Bone marrow smear — 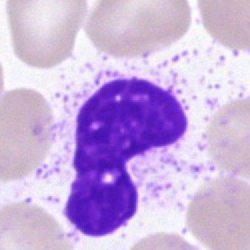 The classification is artifact.